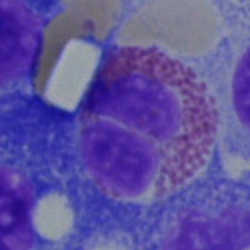

{"cell_type": "eosinophil", "lineage": "myeloid"}